Bone marrow aspirate smear — 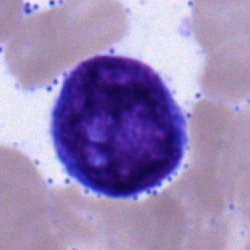 Cell type — blast.